Bone marrow smear — 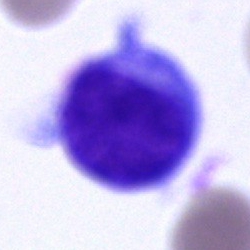
Cell — blast.